May-Grünwald-Giemsa stain. Bone marrow smear. Single-cell crop.
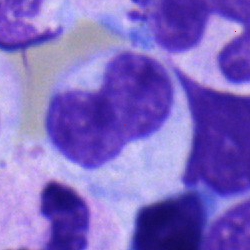 Showing a band-form neutrophil.